Bone marrow smear.
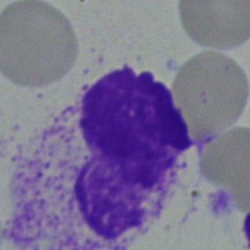 {"cell_type": "segmented neutrophil", "lineage": "myeloid"}